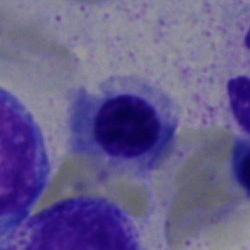This is a nucleated red blood cell.